Bone marrow smear — 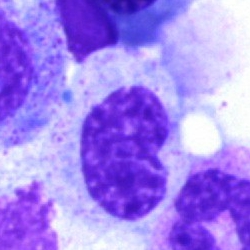 This is a metamyelocyte.